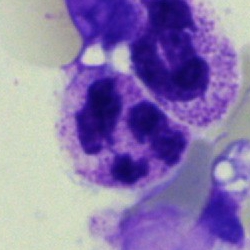

Specimen: bone marrow smear.
Cell: polymorphonuclear neutrophil.
Lineage: myeloid.